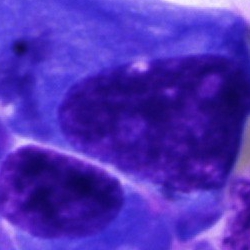

A plasma cell.